Bone marrow aspirate smear · May-Grünwald-Giemsa/Pappenheim stain: 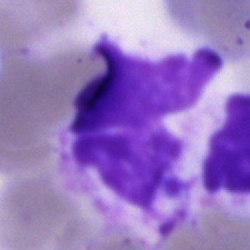

Specimen: bone marrow aspirate smear.
Cell type: artifact.